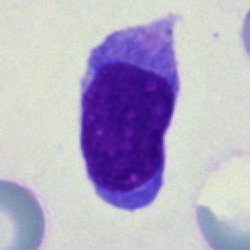{"cell_type": "blast"}